Bone marrow smear. Image size 250×250:
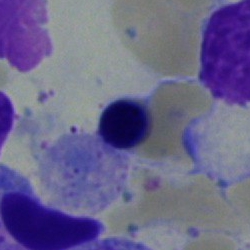Cell type: nucleated red cell.